Bone marrow aspirate smear.
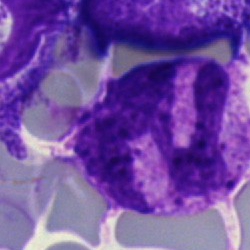

Classification: basophil.